Bone marrow smear.
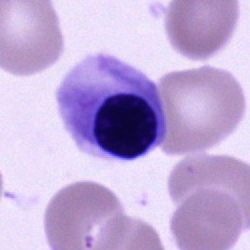

Specimen: bone marrow smear.
Cell type: nucleated red blood cell.
Lineage: erythroid.